Brightfield, 100× oil-immersion objective; peripheral blood smear
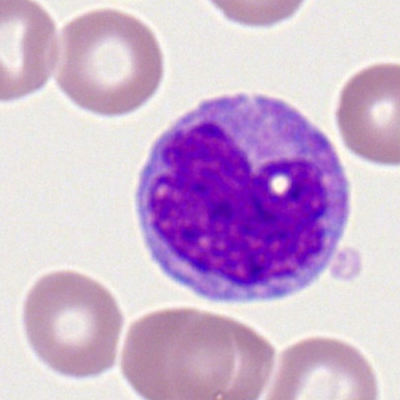The cell shown is a monocyte.